250×250 px; bone marrow aspirate smear; brightfield, 40× oil-immersion objective: 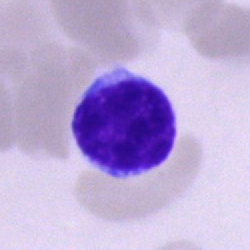
Specimen: bone marrow aspirate smear.
Cell: lymphocyte.